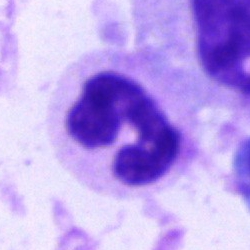Cell at the center identified as a polymorphonuclear neutrophil.